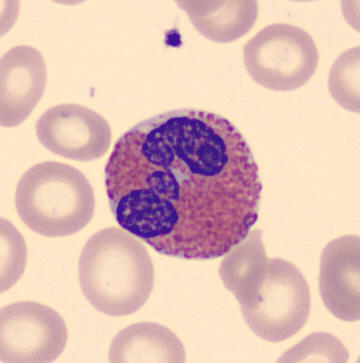
The cell shown is an eosinophilic granulocyte.